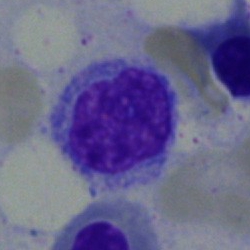
The morphological class is monocyte.